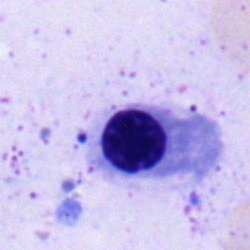

Morphology → normoblast.